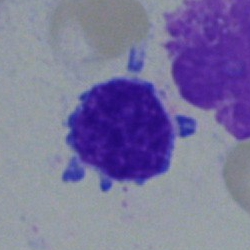Morphological class = lymphocyte.